Bone marrow smear.
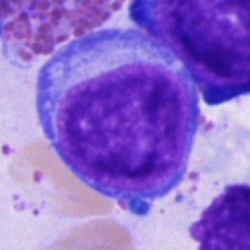

Morphological class: proerythroblast.